40× objective, oil immersion; bone marrow smear — 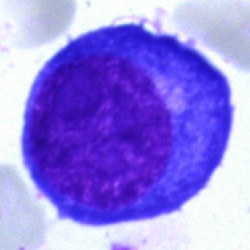The classification is proerythroblast.